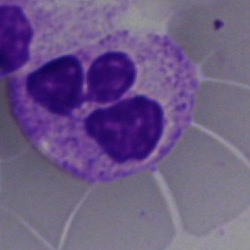The cell shown is a polymorphonuclear neutrophil.